Peripheral blood film: 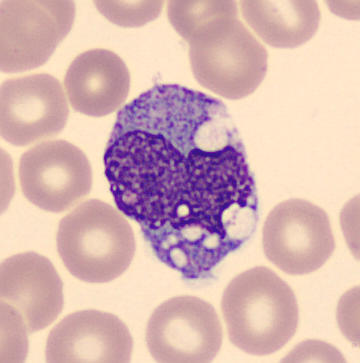

Specimen: peripheral blood film.
Cell type: monocyte.
Lineage: myeloid.